Peripheral blood smear. Romanowsky-stained:
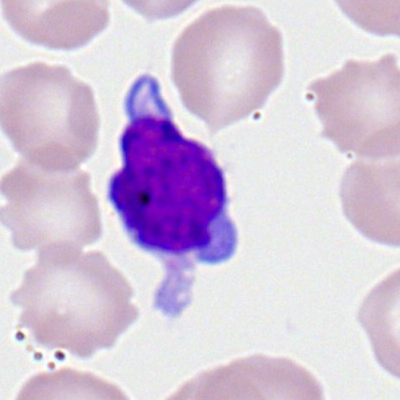 Morphological class: lymphocyte.